Bone marrow aspirate smear — 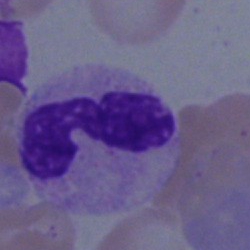This is a polymorphonuclear neutrophil.